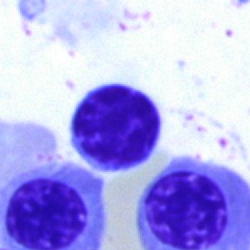
The cell shown is a lymphocyte.